Bone marrow smear: 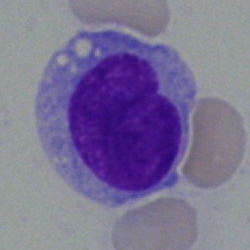Specimen: bone marrow aspirate smear.
Morphological class: monocyte.
Lineage: myeloid.